Bone marrow aspirate smear · image size 250×250 · Pappenheim-stained:
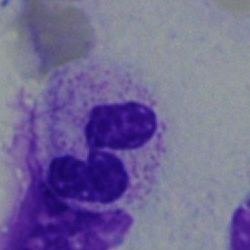
The cell is neutrophil (segmented).